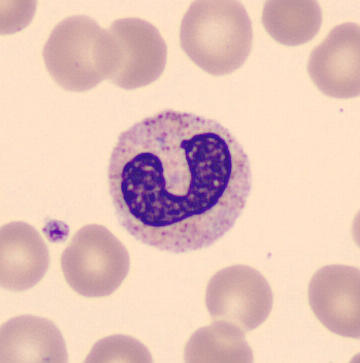 This is a stab cell.

Peripheral blood smear; field centered on one cell.